Bone marrow smear
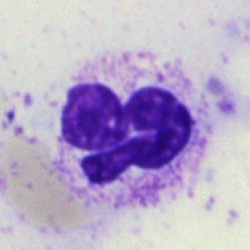 This is a neutrophil (segmented).